Bone marrow aspirate smear; brightfield, 40× oil-immersion objective; MGG-stained
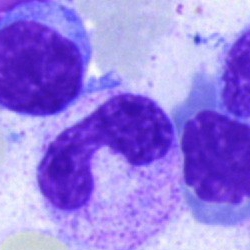

The cell shown is a band-form neutrophil.